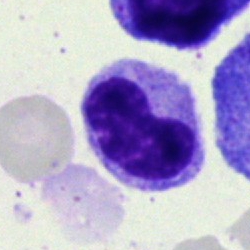

Specimen: bone marrow aspirate smear.
Cell: band neutrophil.
Lineage: myeloid.